Bone marrow smear: 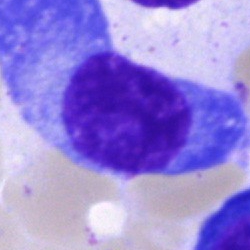
Specimen: bone marrow smear.
Classification: plasmacyte.